Bone marrow aspirate smear
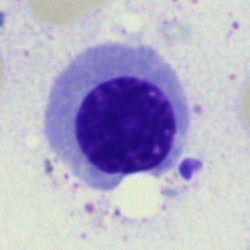
A nucleated red blood cell.